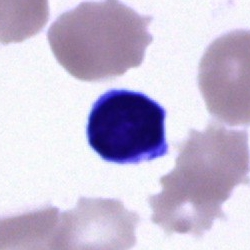

Artefact.